Brightfield, 100× oil-immersion objective. Romanowsky-type stain. Peripheral blood smear: 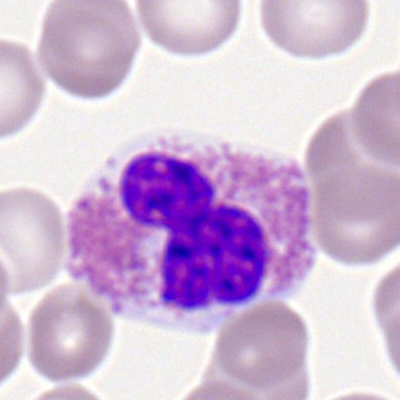The classification is eosinophil.